Bone marrow aspirate smear. Single-cell crop.
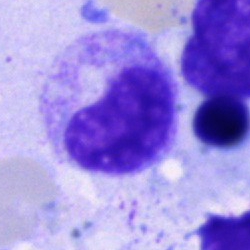

Metamyelocyte.